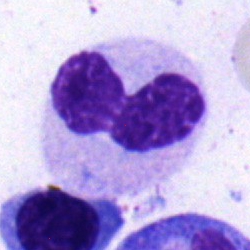
Q: Identify the cell.
A: This is a neutrophil (segmented).